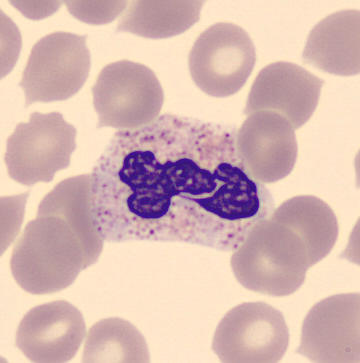 Peripheral blood smear.

Identified as a neutrophil (segmented).